Bone marrow aspirate smear.
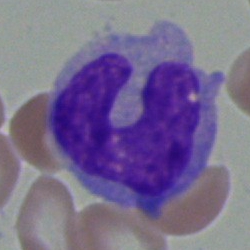The morphological class is monocyte.